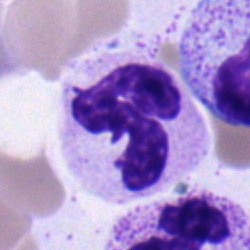Bone marrow smear showing a polymorphonuclear neutrophil.